250 by 250 pixels; bone marrow aspirate smear
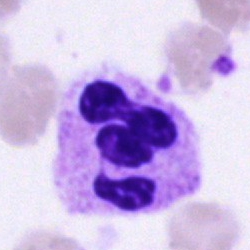The cell shown is a polymorphonuclear neutrophil.